Peripheral blood film
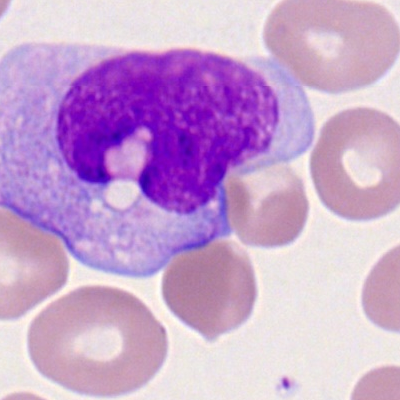 This is a monocyte.